Bone marrow smear
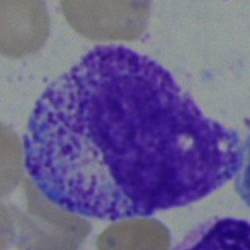

Myelocyte.